Bone marrow aspirate smear — 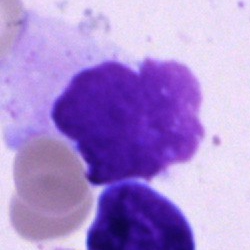

Cell type = artefact.